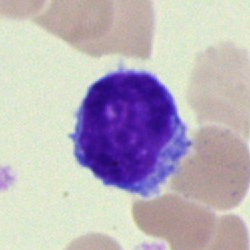

Q: Which cell type is shown here?
A: A lymphocyte.